Bone marrow smear; cell of interest centered in the field; May-Grünwald-Giemsa stain:
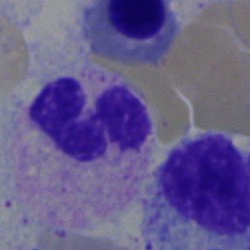A polymorphonuclear neutrophil.